Bone marrow smear: 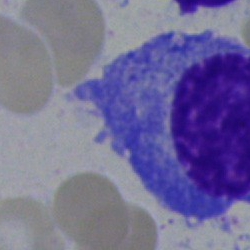{"cell_type": "plasmacyte", "lineage": "lymphoid"}